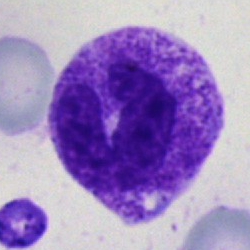Classification = polymorphonuclear neutrophil.